Single-cell crop · Pappenheim-stained · bone marrow smear:
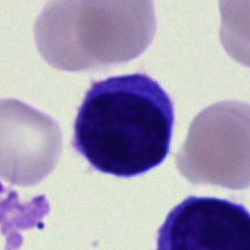

Q: Identify the cell.
A: It is a lymphocyte.